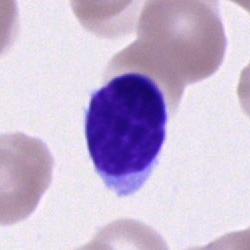
Bone marrow smear showing a lymphocyte.